Peripheral blood film. Romanowsky stain. 400 by 400 pixels: 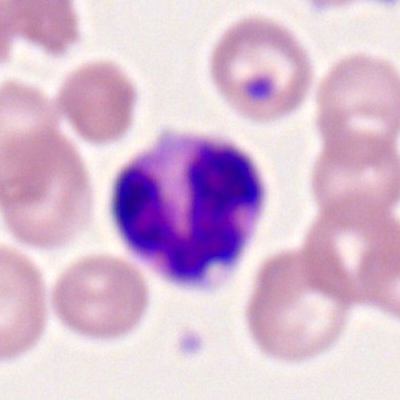 Impression — neutrophil (segmented).